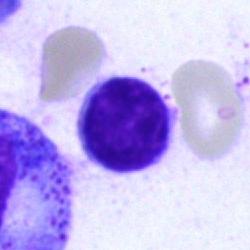Q: What type of cell is this?
A: This is a lymphocyte.